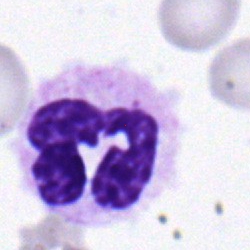
Lymphocyte.